Bone marrow smear:
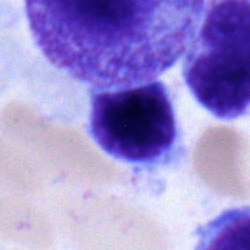

Q: What type of cell is this?
A: It is a lymphocyte.